Bone marrow aspirate smear · Pappenheim-stained:
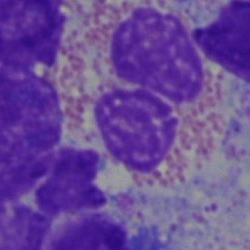 An eosinophilic granulocyte.